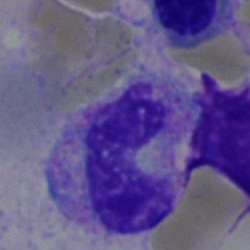
Bone marrow aspirate smear, cell at the center — stab cell.